Bone marrow aspirate smear
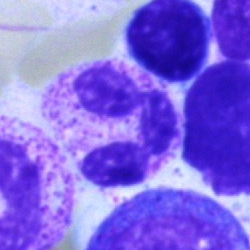 Morphological class = segmented neutrophil.